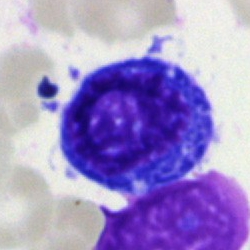

Impression — pronormoblast.